Peripheral blood smear. CellaVision DM96 digital cell image. Single-cell crop — 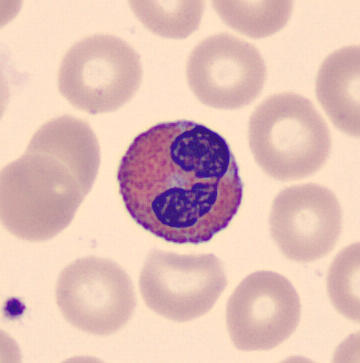
Morphology — eosinophil.